Bone marrow aspirate smear:
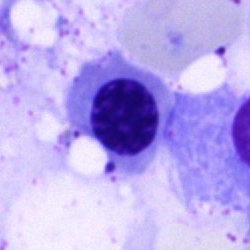Nucleated red cell.